Bone marrow aspirate smear. Field centered on one cell. MGG-stained: 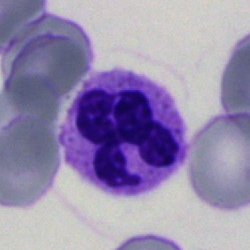Q: Which cell type is shown here?
A: It is a segmented neutrophil.